Single-cell crop · bone marrow aspirate smear
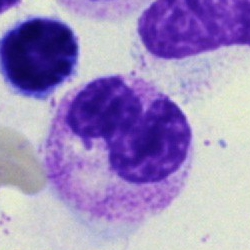Morphology consistent with a stab cell.